Bone marrow smear — 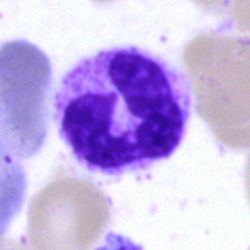Q: Identify the cell.
A: This is a neutrophil (segmented).